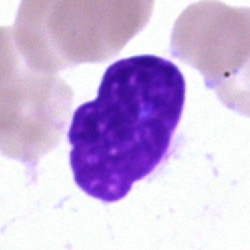
The cell shown is an artifact.